Bone marrow aspirate smear — 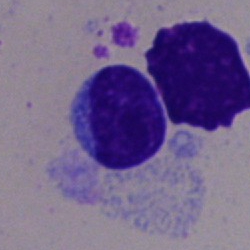 Cell type = lymphocyte.